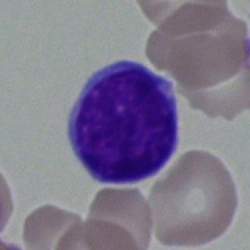
Specimen: bone marrow aspirate smear.
Morphological class: lymphocyte.
Lineage: lymphoid.